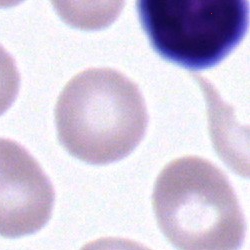Q: What cell is this?
A: Lymphocyte.